Bone marrow smear. 250×250:
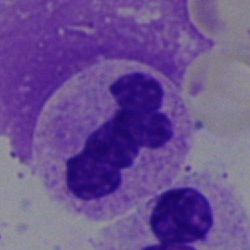This is a segmented neutrophil.